Bone marrow aspirate smear — 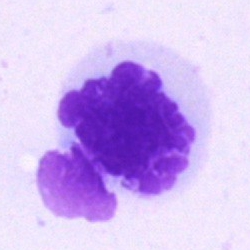
Q: What is shown here?
A: It is an artifact.